Bone marrow smear.
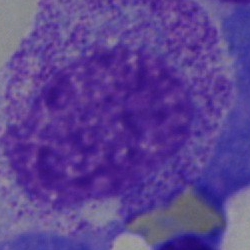

Cell: myelocyte.